Cropped around one cell. Bone marrow aspirate smear. Pappenheim-stained — 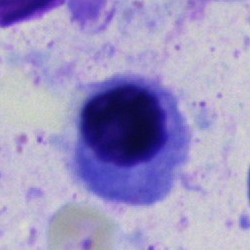Specimen: bone marrow smear.
Cell: normoblast.
Lineage: erythroid.